250×250. Bone marrow smear
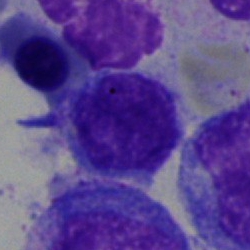

Morphology → lymphocyte.